Bone marrow aspirate smear
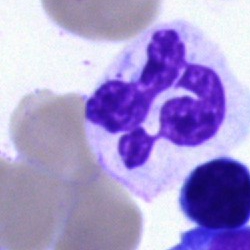
Segmented neutrophil.